Field centered on one cell · bone marrow aspirate smear.
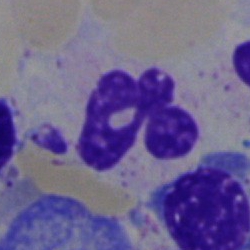
Morphological class: segmented neutrophil.